Bone marrow smear; brightfield, 40× oil-immersion objective:
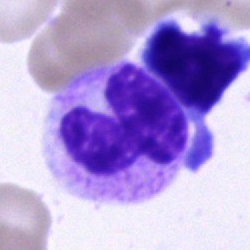 Q: What is the morphological classification of this cell?
A: This is a band-form neutrophil.